Bone marrow aspirate smear:
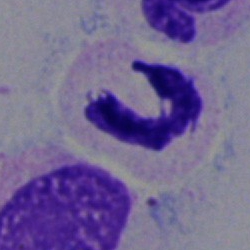Morphological class = segmented neutrophil.